40× objective, oil immersion · bone marrow smear · single-cell crop — 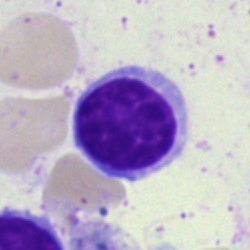 Q: What cell is this?
A: Lymphocyte.